Bone marrow smear:
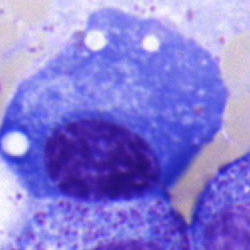The classification is plasma cell.